May-Grünwald-Giemsa/Pappenheim stain. Bone marrow aspirate smear — 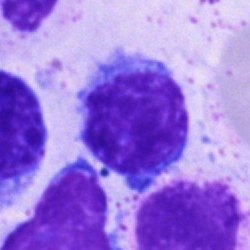The cell shown is a lymphocyte.